Bone marrow smear — 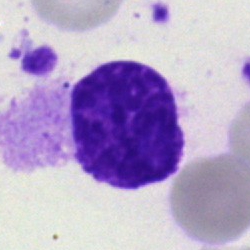 An artifact.